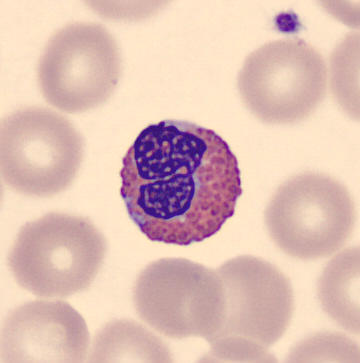

Acquisition: Peripheral blood film; cell of interest centered in the field.

An eosinophilic granulocyte.